Brightfield microscopy, 40× oil immersion; bone marrow smear — 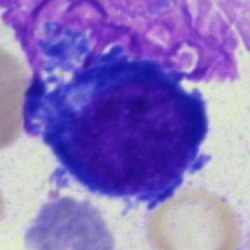
Showing a pronormoblast.